Bone marrow smear. 250×250 px
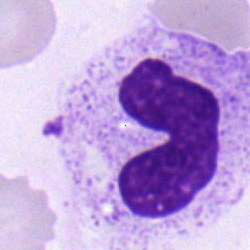 {"cell_type": "band neutrophil"}